May-Grünwald-Giemsa stain. 250×250. Bone marrow smear: 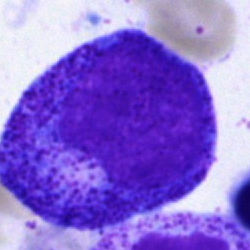
Morphology consistent with a promyelocyte.